360 by 363 pixels · peripheral blood film
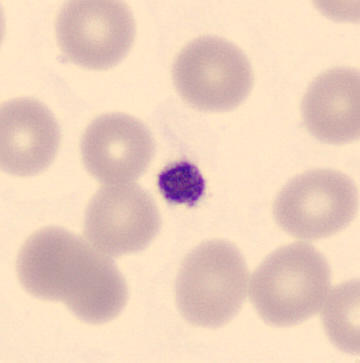
Q: What is this?
A: Thrombocyte.